250 by 250 pixels · bone marrow aspirate smear
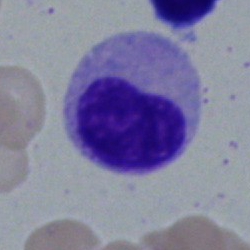

Specimen: bone marrow smear.
Cell: metamyelocyte.